May-Grünwald-Giemsa stain; bone marrow smear; brightfield, 40× oil-immersion objective: 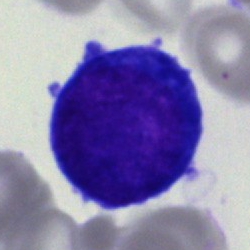
Showing a blast cell.